40× objective, oil immersion; 250×250; bone marrow aspirate smear:
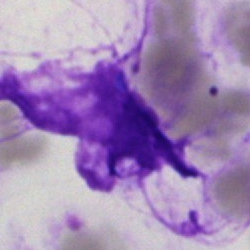

Cell: artefact.